Image size 250×250; brightfield microscopy, 40× oil immersion; bone marrow smear
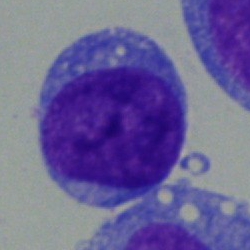 The cell shown is a blast.